May-Grünwald-Giemsa/Pappenheim stain · bone marrow aspirate smear · cropped around one cell:
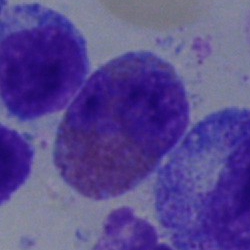{"cell_type": "eosinophil", "lineage": "myeloid"}